Bone marrow smear.
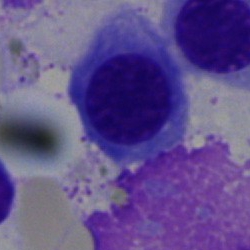

Morphological class — erythroblast.